Bone marrow aspirate smear:
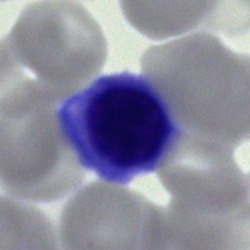

The cell is unidentifiable cell.